Bone marrow smear. Pappenheim-stained. Brightfield, 40× oil-immersion objective.
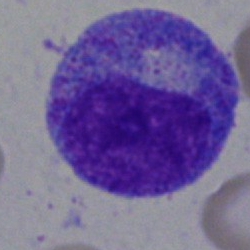
Morphology consistent with a progranulocyte.